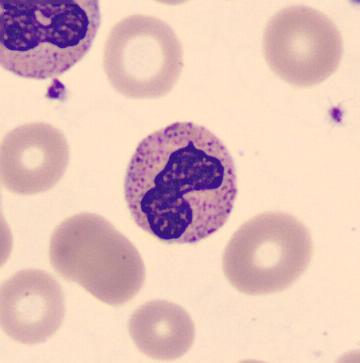Q: Which cell type is shown here?
A: A band neutrophil.
Image: Peripheral blood film.